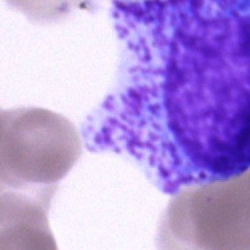 Progranulocyte.